May-Grünwald-Giemsa/Pappenheim stain · bone marrow smear · brightfield microscopy, 40× oil immersion.
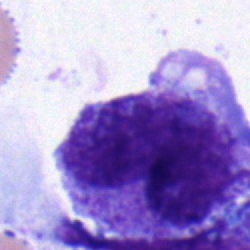

Impression → blast.